100× oil immersion · peripheral blood smear.
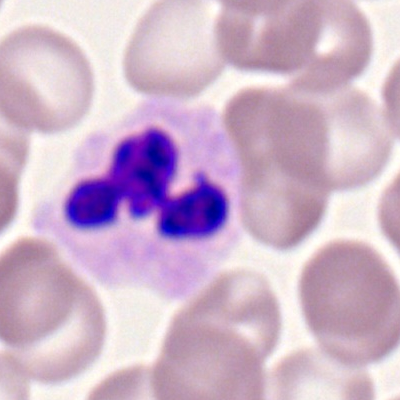Cell = polymorphonuclear neutrophil.